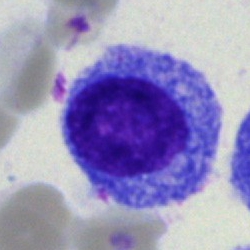 Progranulocyte.